M8 digital microscope (Precipoint), 100× oil immersion; Romanowsky-type stain; peripheral blood film: 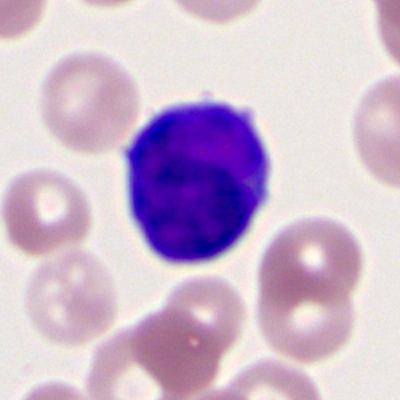Specimen: peripheral blood film.
Cell: myeloblast.